Bone marrow smear — 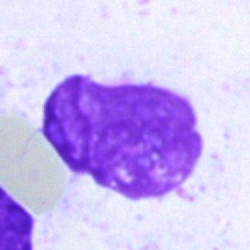

Artifact.